Bone marrow aspirate smear.
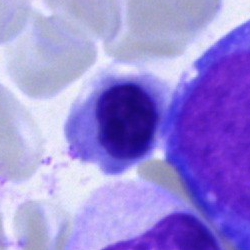
Specimen: bone marrow aspirate smear.
Cell type: erythroblast.
Lineage: erythroid.